Bone marrow aspirate smear; May-Grünwald-Giemsa/Pappenheim stain:
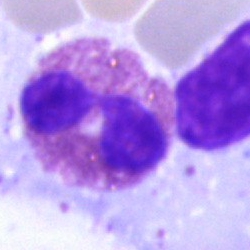
Morphology consistent with an eosinophil.